Cell of interest centered in the field · bone marrow aspirate smear — 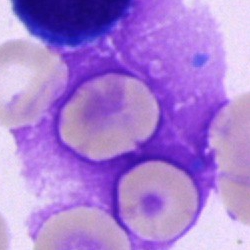
Morphology → artefact.